Bone marrow aspirate smear; MGG-stained; 250×250 px.
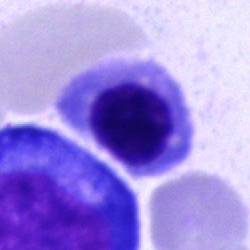Q: What type of cell is this?
A: It is an erythroblast.